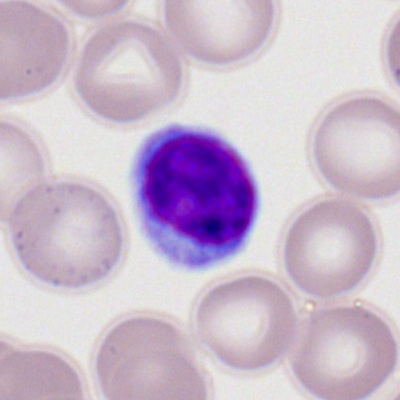

The cell is typical lymphocyte.